Bone marrow smear: 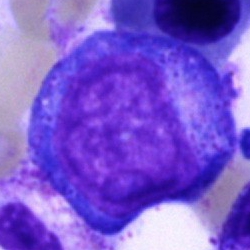 Cell: progranulocyte.